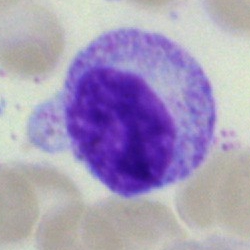

Morphology → myelocyte.